Peripheral blood film: 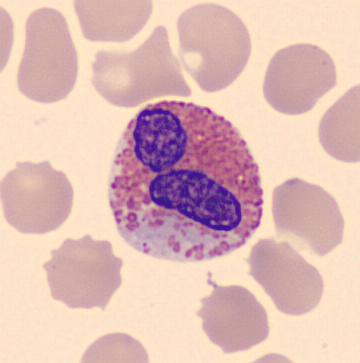
Morphology → eosinophil.